250×250. Bone marrow smear:
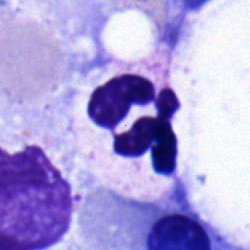 Cell — polymorphonuclear neutrophil.